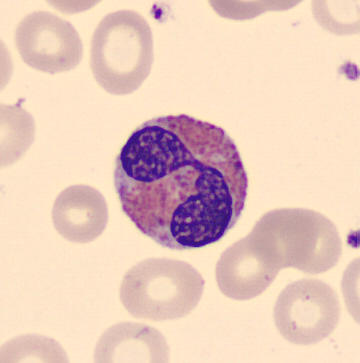 Identified as an eosinophil. Acquisition: Peripheral blood smear.